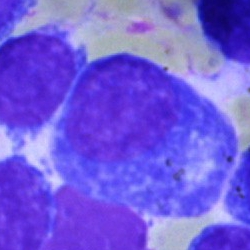
Single-cell crop from a bone marrow smear: plasma cell.